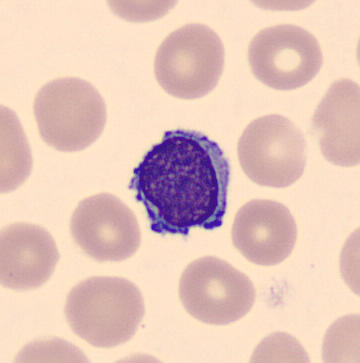

Classification = lymphocyte.

Preparation: May Grünwald-Giemsa stain · peripheral blood film.